Peripheral blood smear. Cropped around one cell. May-Grünwald-Giemsa-stained:
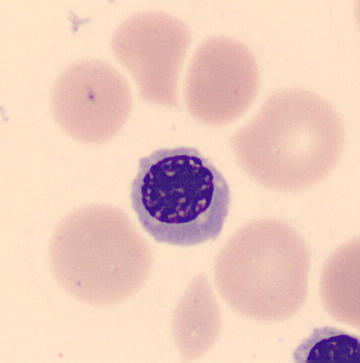
Identified as an erythroblast.